Bone marrow aspirate smear — 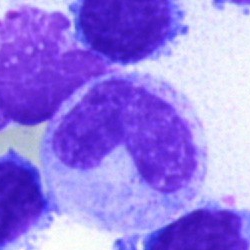Morphological class = stab cell.